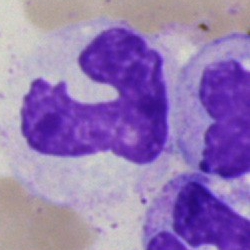A neutrophil (band) on a bone marrow smear.